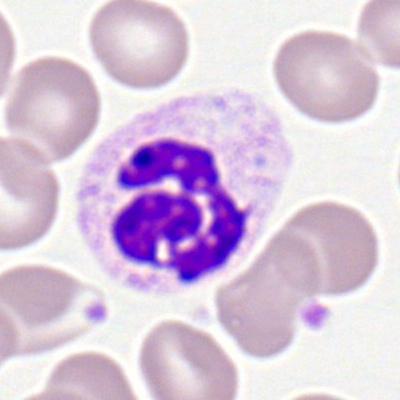 Cell type: polymorphonuclear neutrophil.